Bone marrow aspirate smear. MGG-stained. 40× oil immersion:
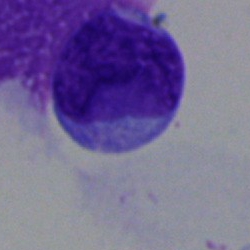The cell shown is a blast.